Bone marrow aspirate smear: 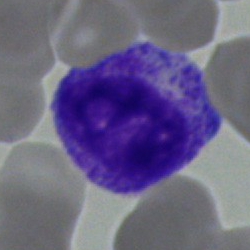

Impression → myelocyte.